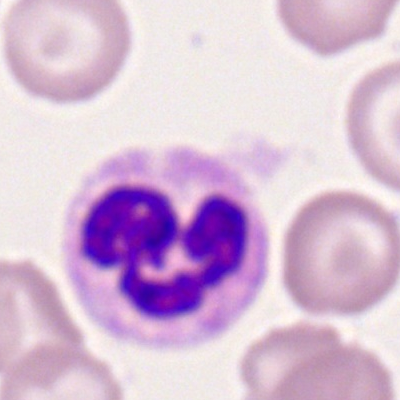 The cell is neutrophil (segmented).